Bone marrow aspirate smear; May-Grünwald-Giemsa/Pappenheim stain; 40× objective, oil immersion
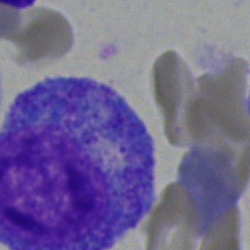

Cell at the center identified as a promyelocyte.